Peripheral blood film; Romanowsky stain — 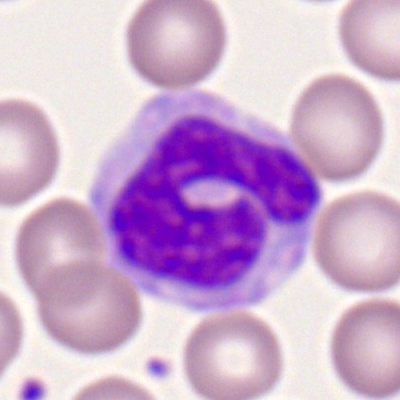 Specimen: peripheral blood smear.
Morphological class: monocyte.
Lineage: myeloid.